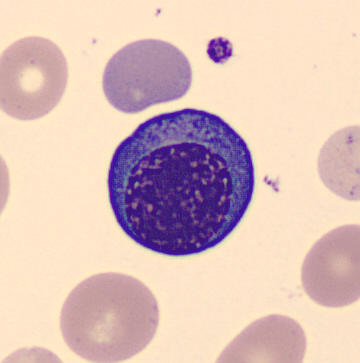Q: What is shown here?
A: A nucleated red blood cell.